Bone marrow smear
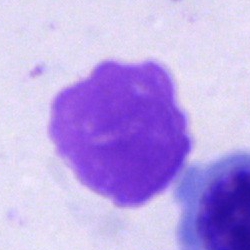
{"cell_type": "artifact"}